Bone marrow aspirate smear — 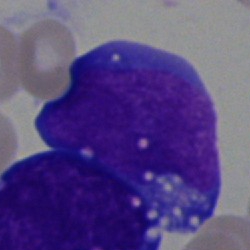

Q: What cell is this?
A: It is a blast.